Bone marrow aspirate smear.
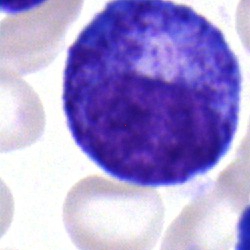

Showing a progranulocyte.